Bone marrow smear; brightfield, 40× oil-immersion objective:
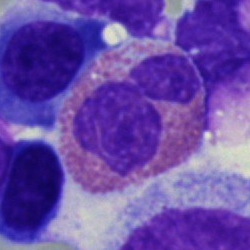Specimen: bone marrow smear.
Cell type: eosinophil.
Lineage: myeloid.